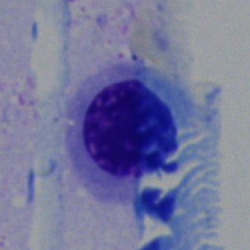

{"cell_type": "nucleated red cell"}